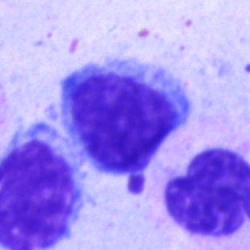Cell at the center identified as a lymphocyte.